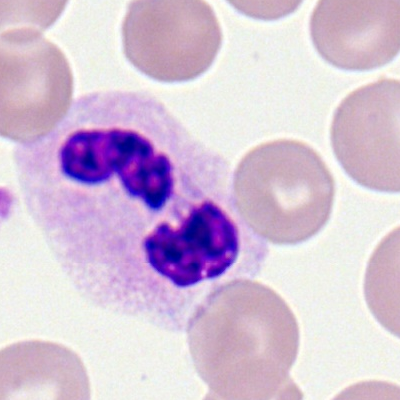 Q: Identify the cell.
A: It is a segmented neutrophil.